Single-cell crop; bone marrow aspirate smear:
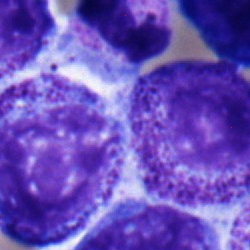
Specimen: bone marrow smear.
Morphological class: neutrophil (segmented).
Lineage: myeloid.